250×250; 40× oil immersion; bone marrow aspirate smear — 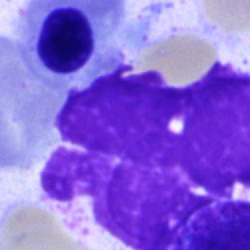
Q: What is shown here?
A: This is an artifact.